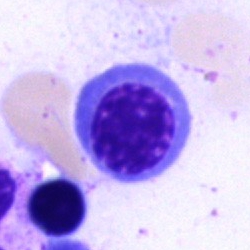 Morphology consistent with a blast.